Bone marrow smear: 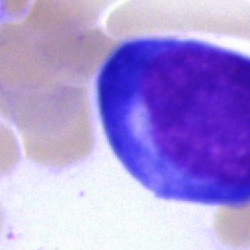
Impression → pronormoblast.